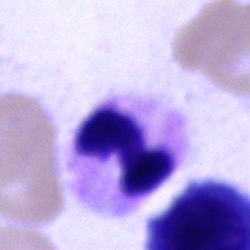This is a neutrophil (segmented).